CellaVision DM96; peripheral blood smear — 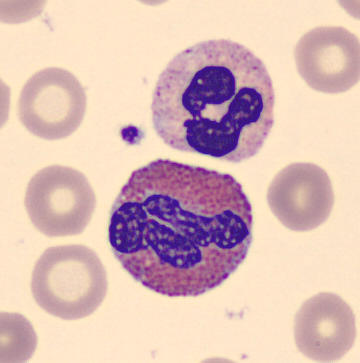

Showing an eosinophil.